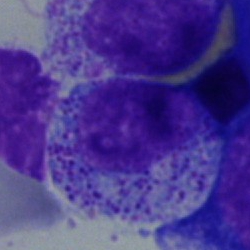
Morphological class = myelocyte.